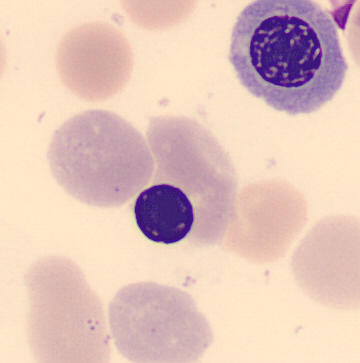

Cell type: nucleated red cell.